Bone marrow smear
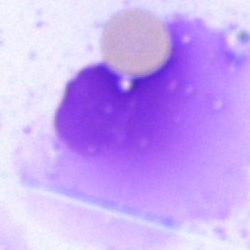
This is an artefact.